May-Grünwald-Giemsa stain. 40× oil immersion. Bone marrow smear:
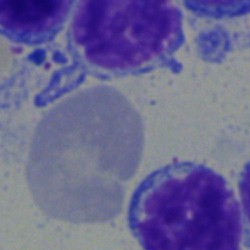
Morphological class = lymphocyte.